Brightfield microscopy, 40× oil immersion · bone marrow smear.
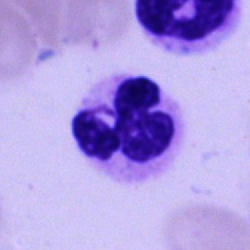
A polymorphonuclear neutrophil.